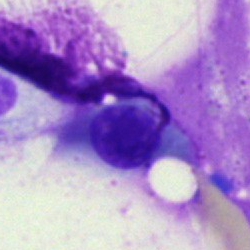 Morphology — nucleated red cell.